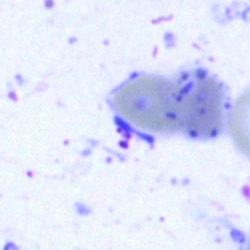 Specimen: bone marrow smear.
Classification: artefact.